Bone marrow smear; 40× oil immersion; cell of interest centered in the field:
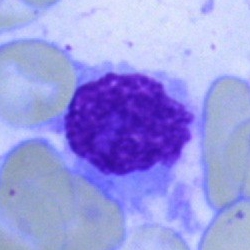

The cell shown is an artifact.